Image size 250×250; bone marrow smear: 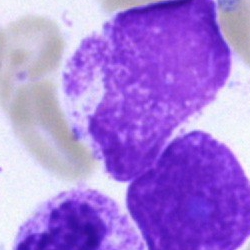
This is an artefact.